250×250 px · bone marrow aspirate smear.
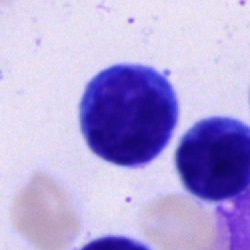Cell type: lymphocyte.